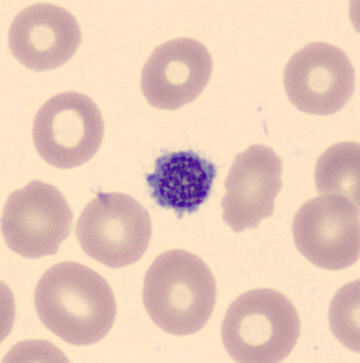 A platelet (thrombocyte).

Acquisition: Peripheral blood smear.